Peripheral blood film; 100× objective, oil immersion
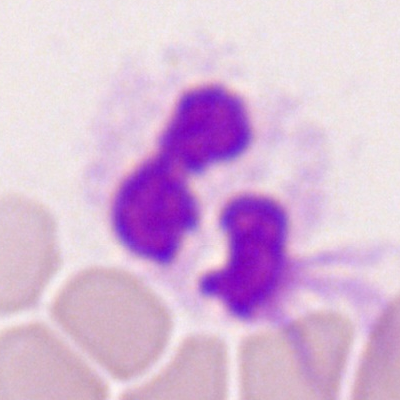Classification: polymorphonuclear neutrophil.